May-Grünwald-Giemsa stain; bone marrow aspirate smear — 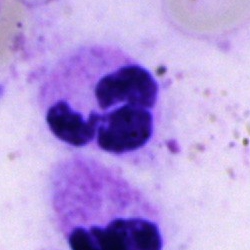Showing a polymorphonuclear neutrophil.